Brightfield, 40× oil-immersion objective · bone marrow smear.
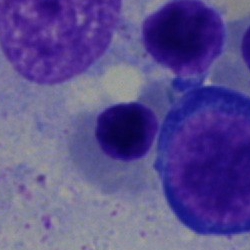

Cell type = nucleated red blood cell.